Bone marrow aspirate smear; brightfield microscopy, 40× oil immersion; cell of interest centered in the field
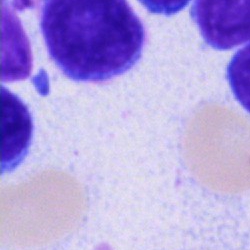

This is a lymphocyte.